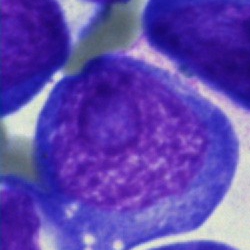
Bone marrow aspirate smear, cell at the center — blast.